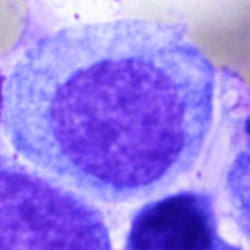 Morphological class = promyelocyte.